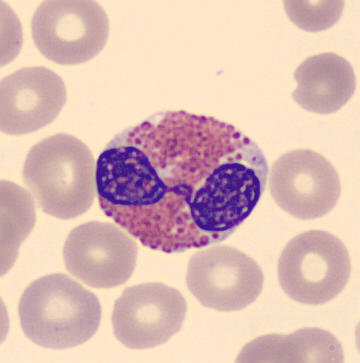 Image: Peripheral blood film · 360×363 · imaged on a CellaVision DM96 analyser.

An eosinophil.